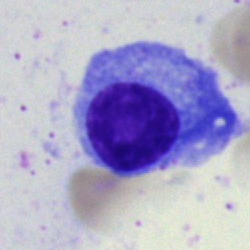

Morphology consistent with a plasma cell.